Peripheral blood film
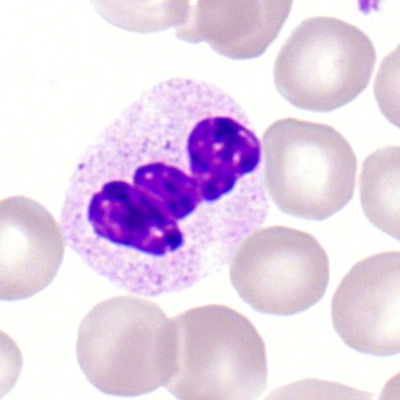The classification is polymorphonuclear neutrophil.